40× oil immersion. Bone marrow smear. Cropped around one cell.
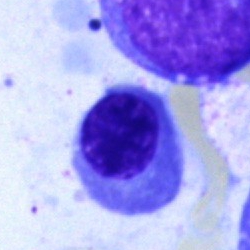
Q: Which cell type is shown here?
A: It is an erythroblast.